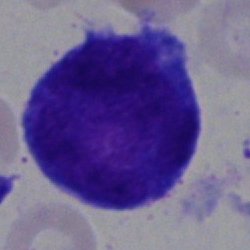

Specimen: bone marrow smear.
Cell type: blast.